Romanowsky-stained; peripheral blood film
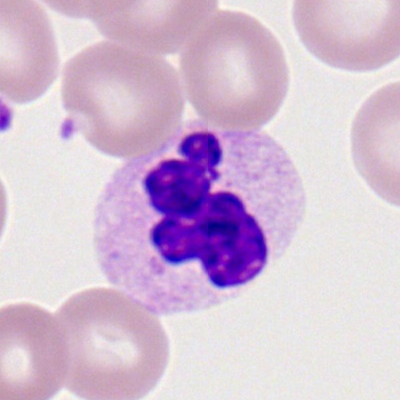

The cell type is neutrophil (segmented).